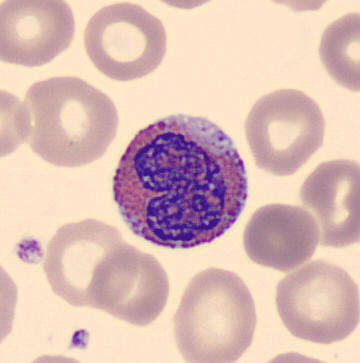Preparation: CellaVision DM96; peripheral blood film; MGG stain. Q: What is shown here?
A: An eosinophilic granulocyte.